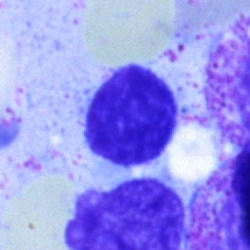

Cell at the center identified as a lymphocyte.